Pappenheim-stained. Bone marrow smear.
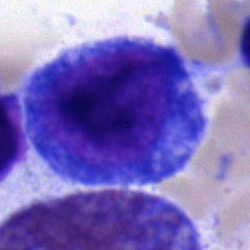 Specimen: bone marrow aspirate smear.
Morphological class: pronormoblast.